100× oil immersion; peripheral blood smear.
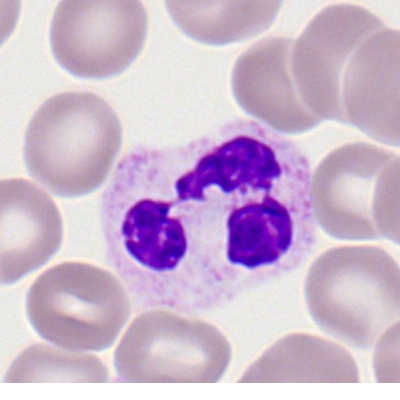
Specimen: peripheral blood smear.
Morphological class: segmented neutrophil.
Lineage: myeloid.